Bone marrow aspirate smear.
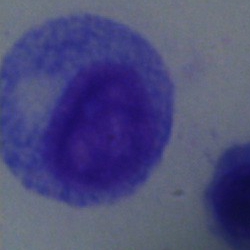Q: Identify the cell.
A: It is a progranulocyte.